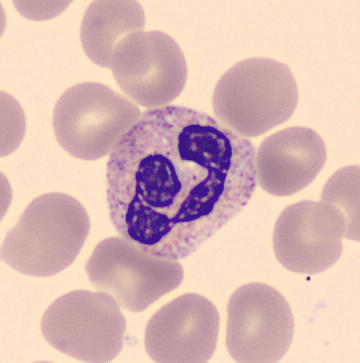Identified as a polymorphonuclear neutrophil.
Peripheral blood film.